Bone marrow smear:
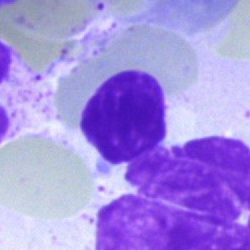
{"cell_type": "artefact"}